Bone marrow smear
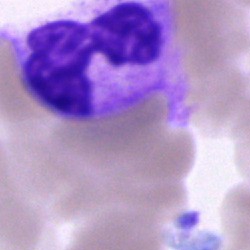Q: Identify the cell.
A: It is a neutrophil (segmented).